Bone marrow aspirate smear.
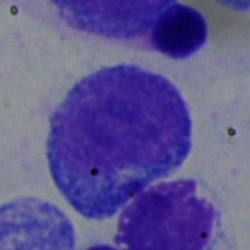Specimen: bone marrow smear.
Classification: blast.